Bone marrow aspirate smear — 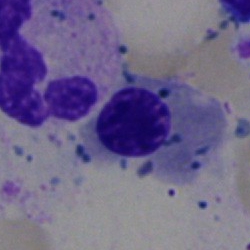

Q: What is shown here?
A: It is an artifact.